Bone marrow smear; brightfield microscopy, 40× oil immersion: 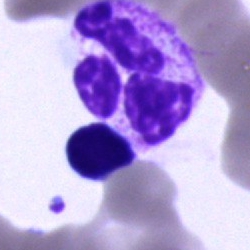Q: Identify the cell.
A: This is a neutrophil (segmented).